Bone marrow aspirate smear · cell of interest centered in the field:
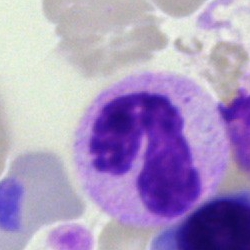 This is a polymorphonuclear neutrophil.